Single-cell crop. Bone marrow smear — 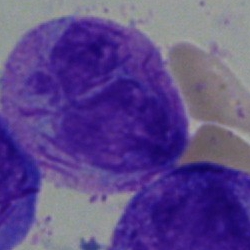 {"cell_type": "cell with bundled Auer rods"}